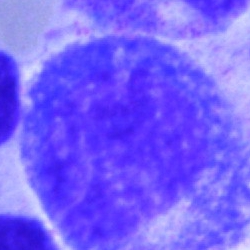

Single-cell crop from a bone marrow smear: promyelocyte.